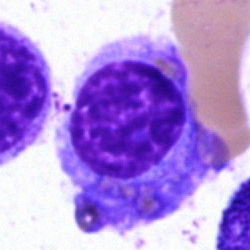Bone marrow aspirate smear, cell at the center — plasmacyte.